Bone marrow smear
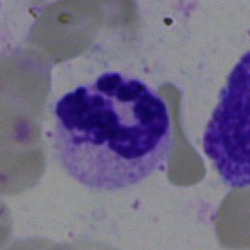

Q: What type of cell is this?
A: Neutrophil (segmented).